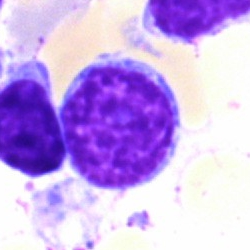
Cell — lymphocyte.